Peripheral blood smear
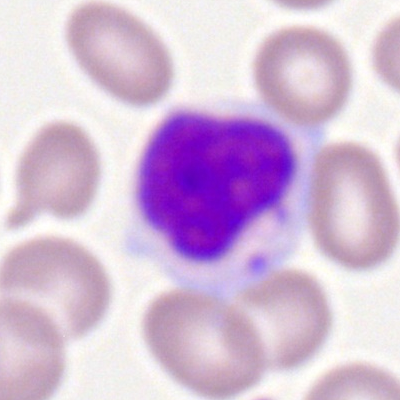

A lymphocyte.